Bone marrow smear — 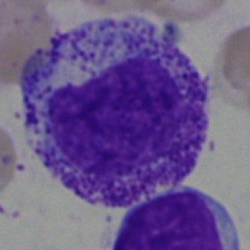Specimen: bone marrow smear.
Morphological class: myelocyte.